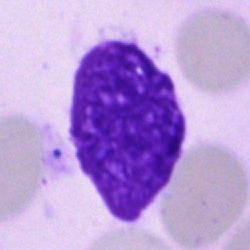Cell type: artefact.